Bone marrow aspirate smear · May-Grünwald-Giemsa/Pappenheim stain.
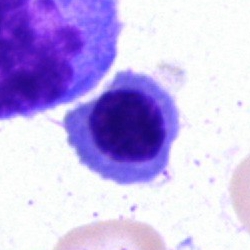

Specimen: bone marrow smear.
Cell: nucleated red cell.
Lineage: erythroid.